Bone marrow aspirate smear: 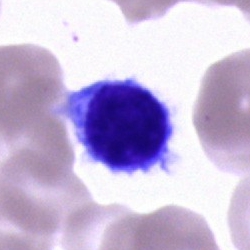The cell type is lymphocyte.